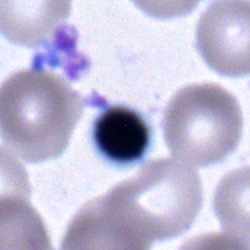 Q: What cell is this?
A: It is a lymphocyte.